Bone marrow smear.
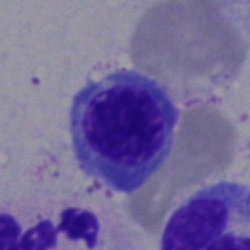 {"cell_type": "nucleated red cell", "lineage": "erythroid"}